Bone marrow smear.
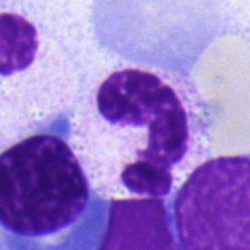Specimen: bone marrow smear.
Cell: band neutrophil.